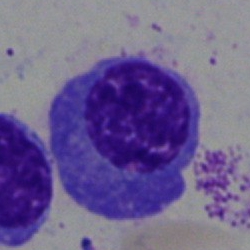

Specimen: bone marrow smear.
Classification: plasmacyte.